Bone marrow aspirate smear; brightfield microscopy, 40× oil immersion
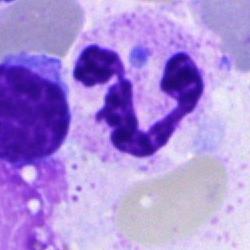
Q: Identify the cell.
A: This is a polymorphonuclear neutrophil.